Bone marrow smear — 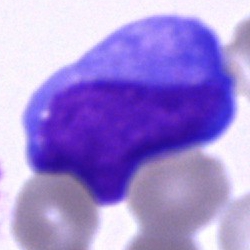 {"cell_type": "blast"}